40× objective, oil immersion; bone marrow smear; 250×250
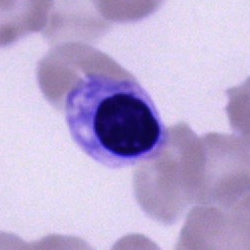
Specimen: bone marrow smear.
Classification: erythroblast.
Lineage: erythroid.